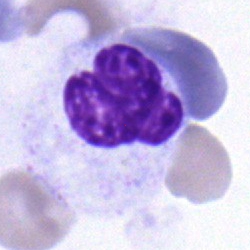
{"cell_type": "segmented neutrophil"}